Bone marrow aspirate smear — 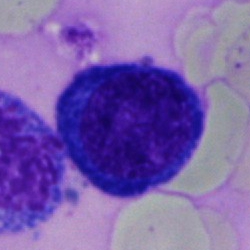

Morphological class = nucleated red cell.